MGG-stained; bone marrow aspirate smear:
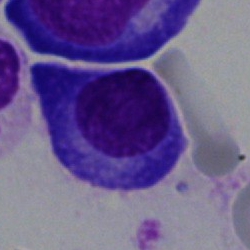
Q: Identify the cell.
A: This is a plasma cell.